Image size 250×250. Single-cell crop. Bone marrow smear
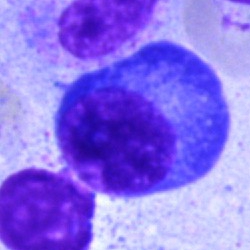Specimen: bone marrow smear.
Cell: plasma cell.